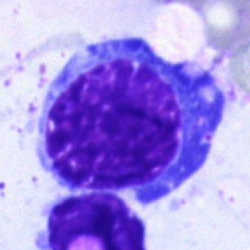Q: What type of cell is this?
A: Erythroblast.